Bone marrow smear · single-cell crop · May-Grünwald-Giemsa/Pappenheim stain:
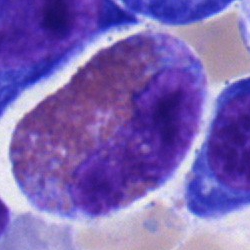
Q: What is shown here?
A: This is an eosinophilic granulocyte.